Bone marrow aspirate smear: 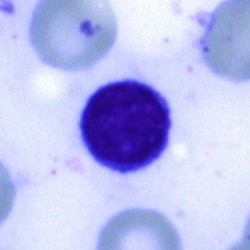 Cell at the center identified as a lymphocyte.